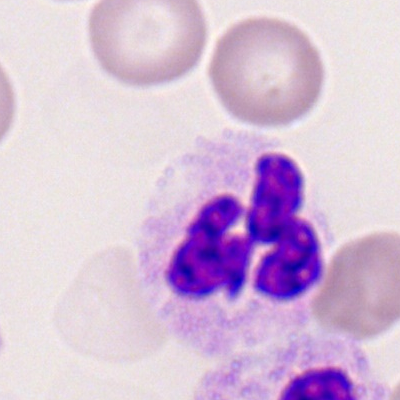
{"cell_type": "neutrophil (segmented)", "lineage": "myeloid"}